Bone marrow aspirate smear.
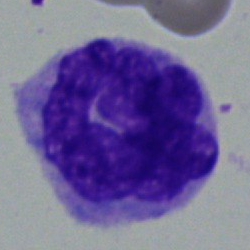

A monocyte.